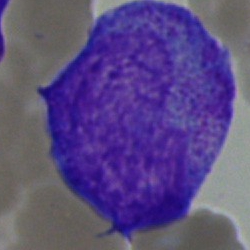 Bone marrow smear showing a blast.